Bone marrow aspirate smear — 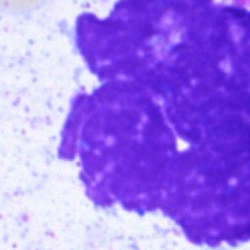
Cell — artifact.